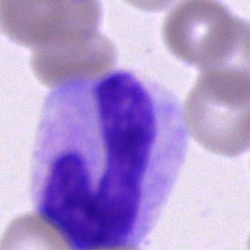
Cell type = neutrophil (band).